Bone marrow smear: 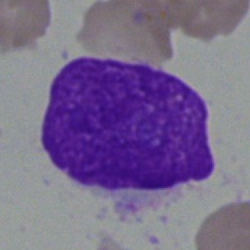

Cell type — blast cell.